Bone marrow aspirate smear.
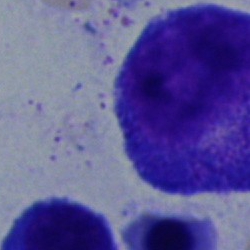

Morphology → promyelocyte.